Bone marrow smear: 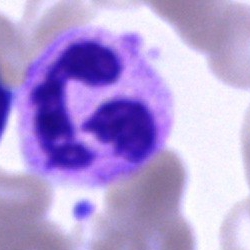 Morphology — segmented neutrophil.